Bone marrow smear:
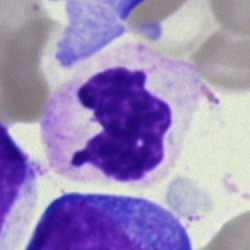 Impression — neutrophil (segmented).